Cropped around one cell; bone marrow aspirate smear:
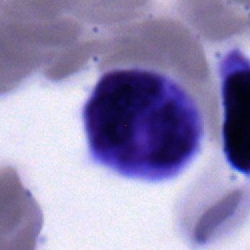
Classification: polymorphonuclear neutrophil.